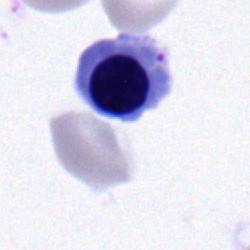

Cell type — erythroblast.